Bone marrow smear; single-cell crop: 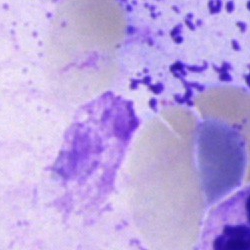

Specimen: bone marrow aspirate smear.
Cell type: artifact.